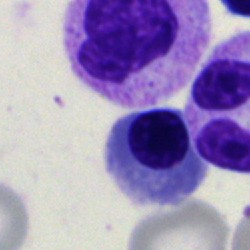
Classification: nucleated red cell.